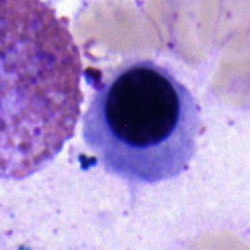

A nucleated red cell.